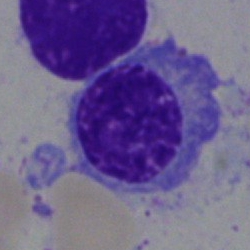Morphology — plasma cell.